Cropped around one cell · bone marrow aspirate smear.
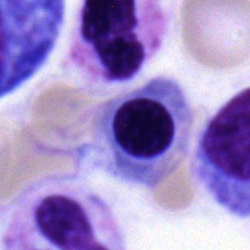

Morphology consistent with an erythroblast.